Bone marrow smear. 250×250 — 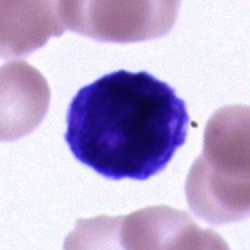

An unidentifiable cell.